Bone marrow smear; Pappenheim-stained; 250×250 px: 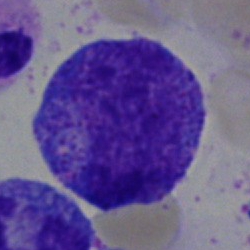
Specimen: bone marrow aspirate smear.
Cell type: progranulocyte.
Lineage: myeloid.